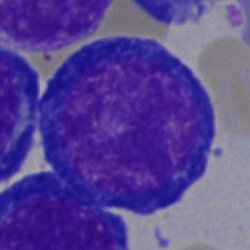

Morphology — erythroblast.